Bone marrow smear · 250×250:
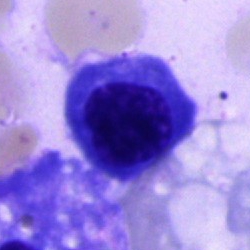 Morphological class — erythroblast.